Bone marrow aspirate smear — 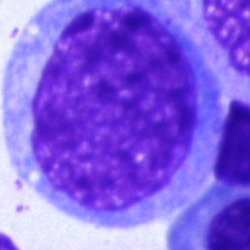Morphology — blast.